Peripheral blood smear: 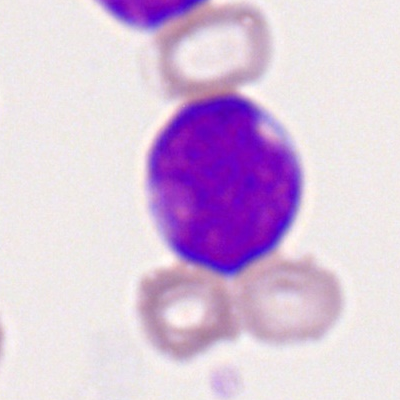
Cell at the center identified as a myeloblast.